250×250 px · May-Grünwald-Giemsa/Pappenheim stain · bone marrow aspirate smear:
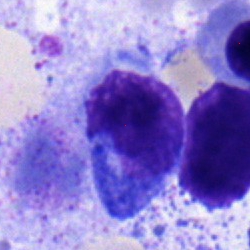 Impression → monocyte.